Bone marrow smear · MGG-stained
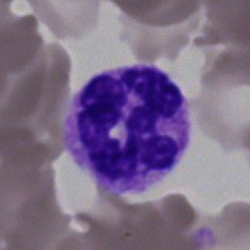Polymorphonuclear neutrophil.